Bone marrow aspirate smear. May-Grünwald-Giemsa stain — 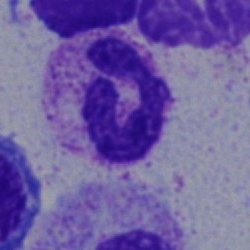

Segmented neutrophil.